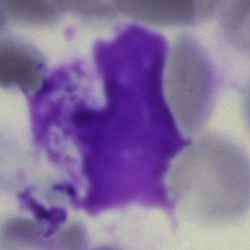The classification is artifact.